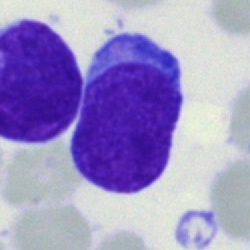 This is a blast.